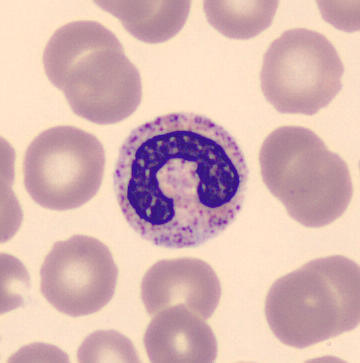

Band-form neutrophil.
Preparation: Peripheral blood smear; May-Grünwald-Giemsa-stained.